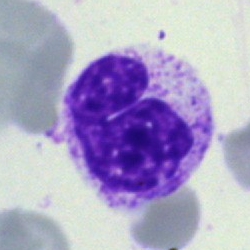
Single-cell crop from a bone marrow smear: neutrophil (segmented).